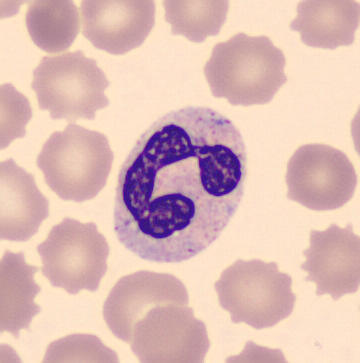
Acquisition: Peripheral blood film. Cell of interest centered in the field.
Q: What is shown here?
A: A neutrophil (segmented).